Bone marrow aspirate smear · 250×250 px:
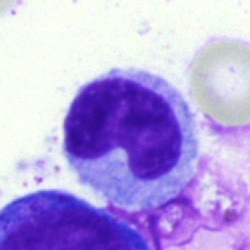
Q: What is shown here?
A: A metamyelocyte.